250 by 250 pixels; bone marrow aspirate smear: 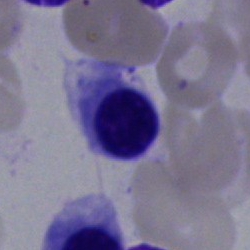 Cell — nucleated red cell.